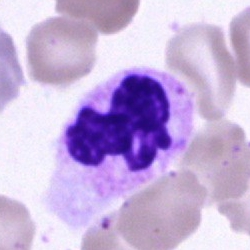A polymorphonuclear neutrophil on a bone marrow smear.